Pappenheim-stained; image size 250×250; bone marrow aspirate smear.
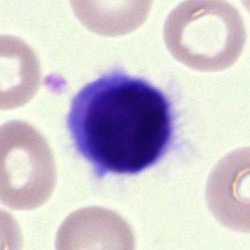 Morphology — artefact.